Peripheral blood film: 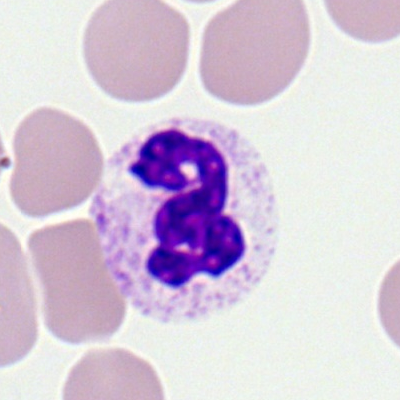Morphology — neutrophil (segmented).